Bone marrow smear.
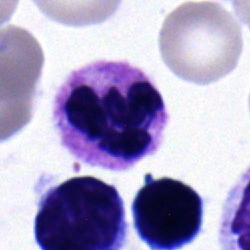
The cell shown is a neutrophil (segmented).